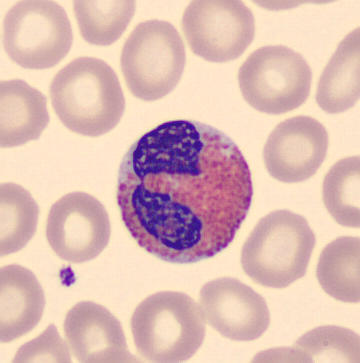
Peripheral blood smear. Field centered on one cell.

This is an eosinophilic granulocyte.